250×250 · cropped around one cell · bone marrow aspirate smear: 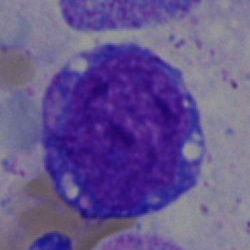 This is a blast cell.